250×250 px. MGG-stained. Bone marrow aspirate smear:
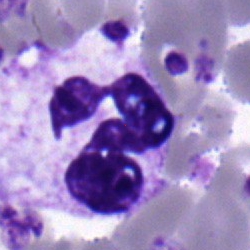 Cell = segmented neutrophil.